Field centered on one cell; image size 250×250; bone marrow smear.
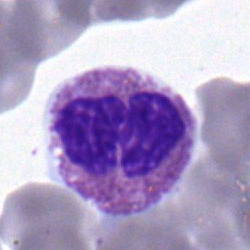 Impression → eosinophil.